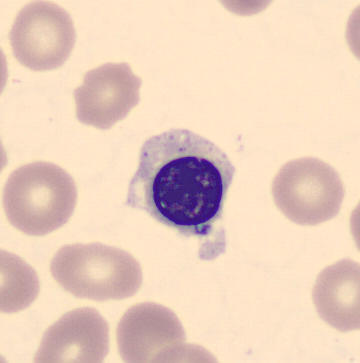
{"cell_type": "normoblast", "lineage": "erythroid"}
Acquisition: MGG stain; CellaVision DM96 digital cell image; peripheral blood smear.